May-Grünwald-Giemsa stain · bone marrow smear:
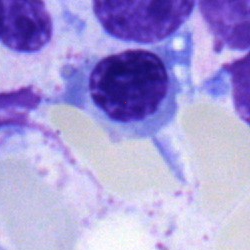 Morphology → normoblast.